Bone marrow aspirate smear
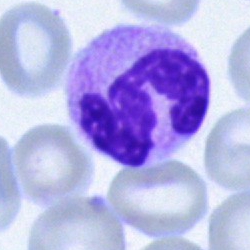

Specimen: bone marrow aspirate smear.
Cell type: polymorphonuclear neutrophil.